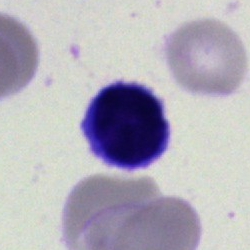
Showing a lymphocyte.